Bone marrow smear.
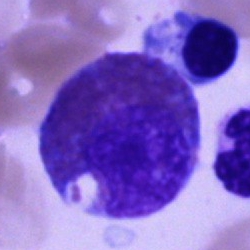The classification is eosinophil.